Peripheral blood smear · cropped around one cell: 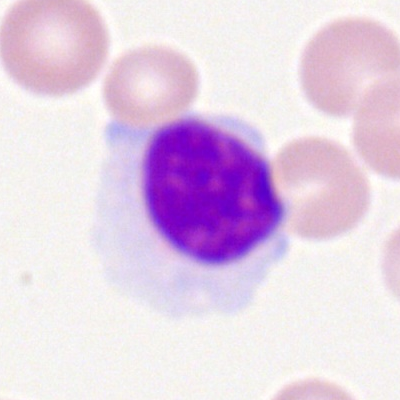

Showing a lymphocyte.